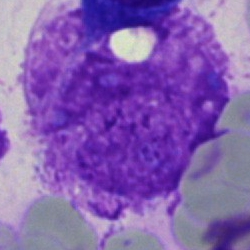

Cell = artifact.